Bone marrow smear: 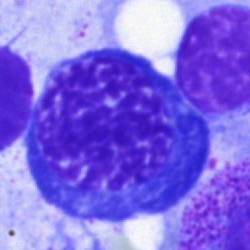

Specimen: bone marrow smear.
Cell: nucleated red blood cell.
Lineage: erythroid.